Bone marrow smear; MGG-stained.
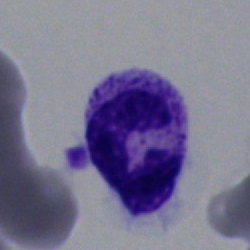
Morphology consistent with a polymorphonuclear neutrophil.